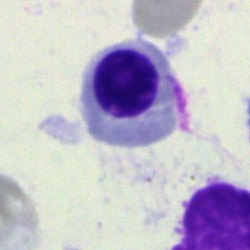Showing a nucleated red blood cell.